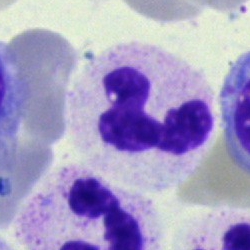 Cell: segmented neutrophil.